Bone marrow aspirate smear — 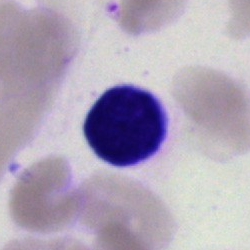

Cell at the center identified as a lymphocyte.